Bone marrow aspirate smear — 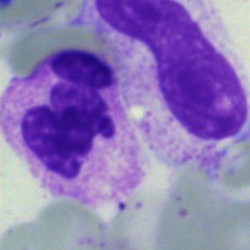

{"cell_type": "polymorphonuclear neutrophil", "lineage": "myeloid"}